400×400 px. Peripheral blood film.
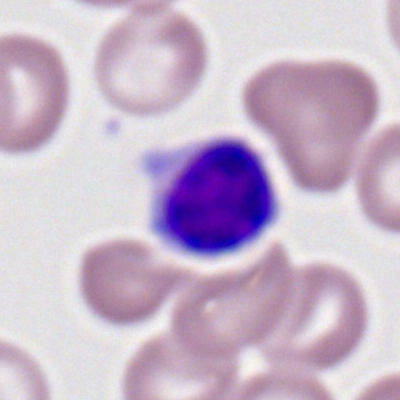 Lymphocyte.